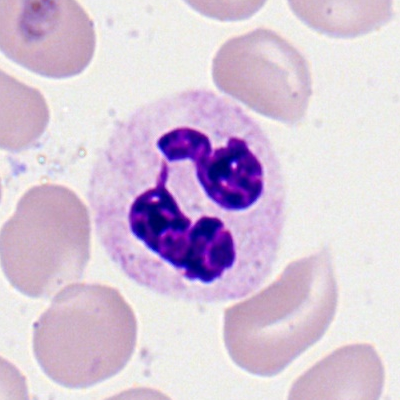 Neutrophil (segmented).